Peripheral blood film — 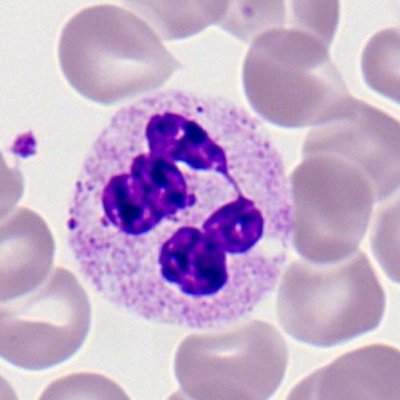 This is a polymorphonuclear neutrophil.